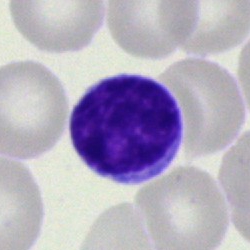Q: Which cell type is shown here?
A: Lymphocyte.